Romanowsky-stained. Peripheral blood film. Image size 400×400:
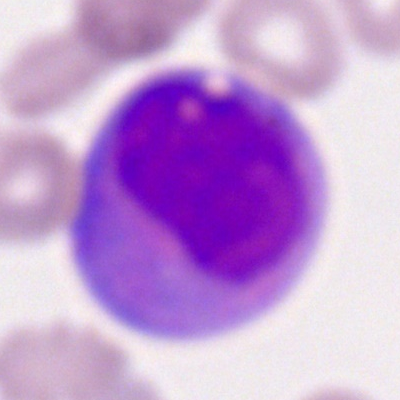
Cell at the center identified as a myeloid blast.